Bone marrow smear:
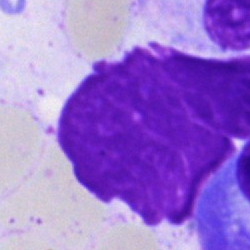Artifact.